Bone marrow smear; brightfield, 40× oil-immersion objective.
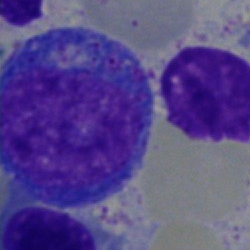
Showing a promyelocyte.